Bone marrow aspirate smear
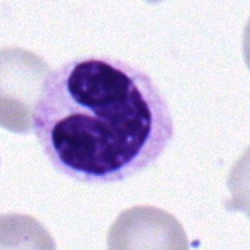
The cell shown is a band neutrophil.